Bone marrow aspirate smear.
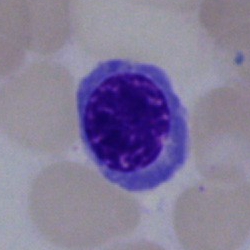
Cell type = erythroblast.